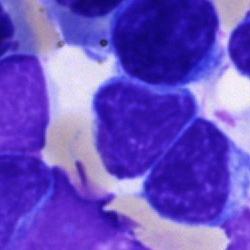
Bone marrow aspirate smear, cell at the center — lymphocyte.